40× oil immersion · bone marrow smear: 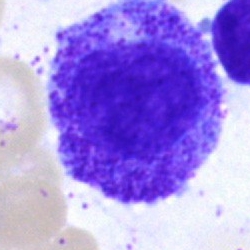
Morphology — myelocyte.